Bone marrow smear
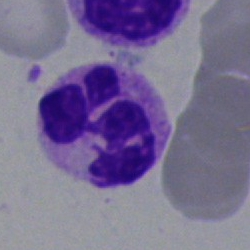A segmented neutrophil.